Bone marrow aspirate smear:
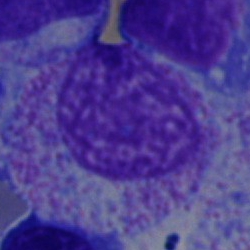Cell = myelocyte.